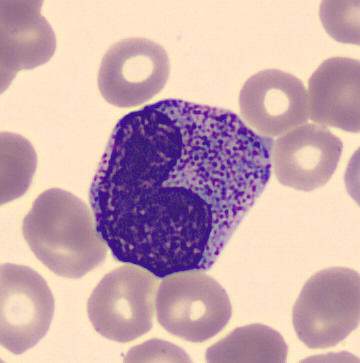 Image: 360×363 · peripheral blood smear · automated cell imaging (CellaVision DM96). This is a progranulocyte.